Bone marrow aspirate smear · 250×250
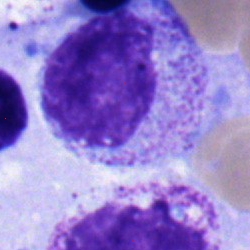 A myelocyte.